Brightfield, 40× oil-immersion objective · bone marrow smear: 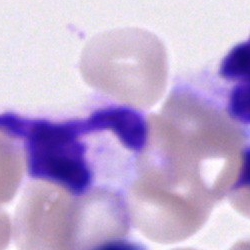

Q: Identify the cell.
A: It is a neutrophil (segmented).